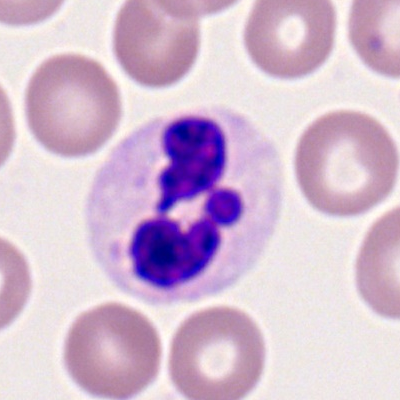

The cell shown is a segmented neutrophil.